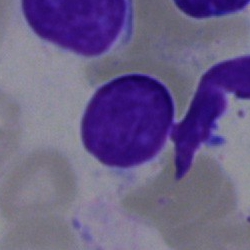Specimen: bone marrow aspirate smear.
Classification: lymphocyte.
Lineage: lymphoid.